250×250 px · cell of interest centered in the field · bone marrow smear: 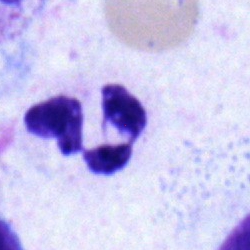 Impression → polymorphonuclear neutrophil.